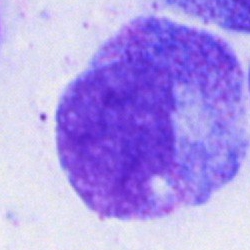

The cell shown is a promyelocyte.